Bone marrow aspirate smear:
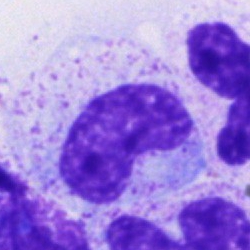
{"cell_type": "metamyelocyte"}